Bone marrow aspirate smear: 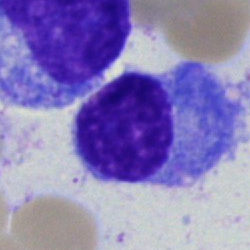 Showing a plasma cell.